Bone marrow smear. 250×250
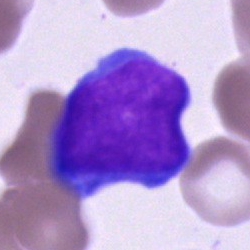 Blast.